Bone marrow aspirate smear · 250×250:
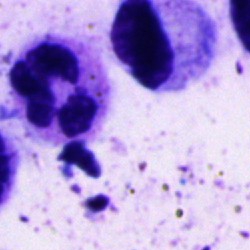 Cell — polymorphonuclear neutrophil.